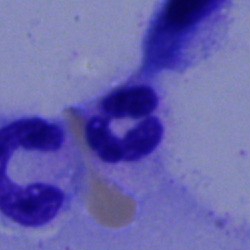

Q: What is the morphological classification of this cell?
A: A polymorphonuclear neutrophil.